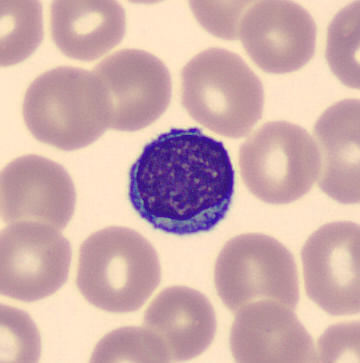 Morphology → lymphocyte.